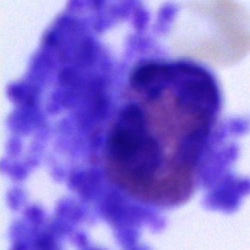Cell type — eosinophilic granulocyte.